100× oil immersion; peripheral blood smear: 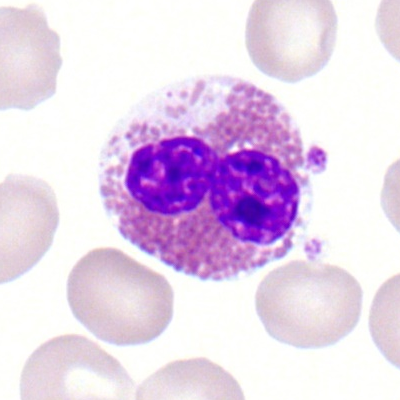
Q: What cell is this?
A: Eosinophil.